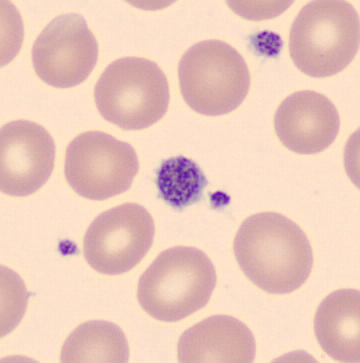Preparation: 360 by 363 pixels; May Grünwald-Giemsa stain; peripheral blood smear. Showing a thrombocyte.